Bone marrow aspirate smear
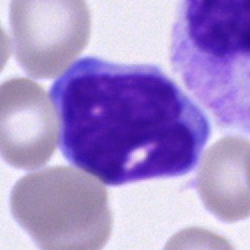 Morphology consistent with a lymphocyte.